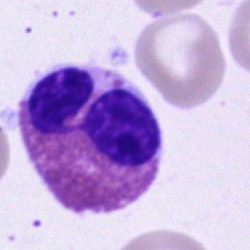Morphological class = eosinophilic granulocyte.